Bone marrow aspirate smear. Pappenheim-stained: 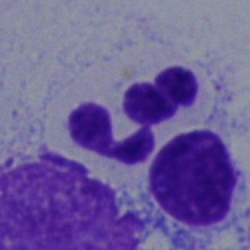
Impression → segmented neutrophil.